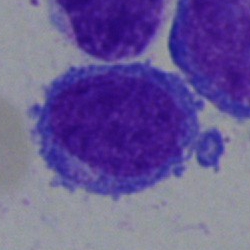
Showing a lymphocyte.